Bone marrow aspirate smear: 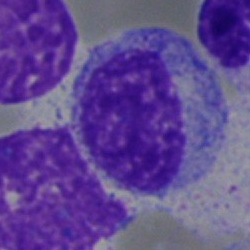
Morphological class = progranulocyte.